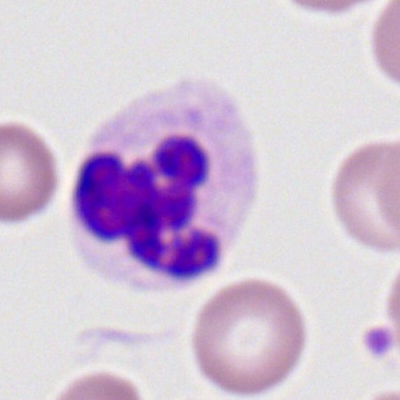 Specimen: peripheral blood film.
Classification: neutrophil (segmented).